Single-cell crop; bone marrow aspirate smear.
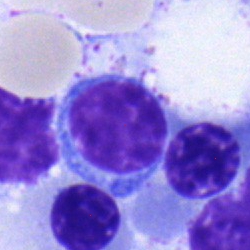 The morphological class is lymphocyte.